Bone marrow smear:
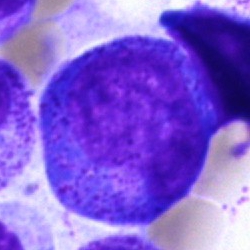 Morphology consistent with a promyelocyte.